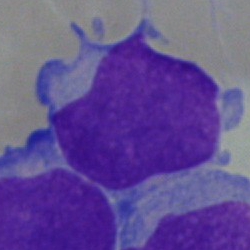
Specimen: bone marrow aspirate smear.
Cell type: blast cell.